Bone marrow aspirate smear: 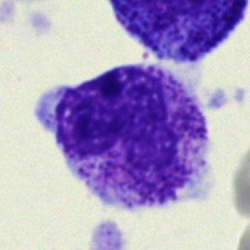 Cell at the center identified as a neutrophil (band).